Bone marrow aspirate smear. Brightfield, 40× oil-immersion objective
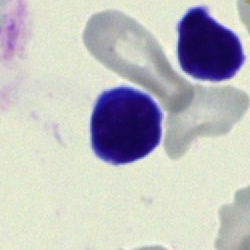
Cell type: lymphocyte.